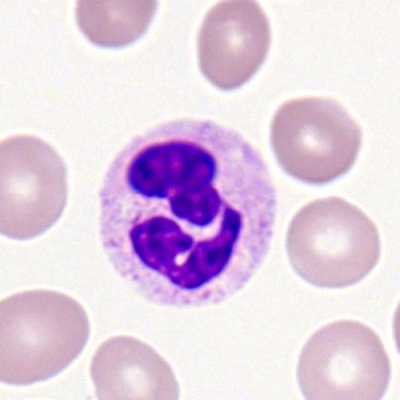
Cell: segmented neutrophil.